Single-cell crop. Bone marrow aspirate smear — 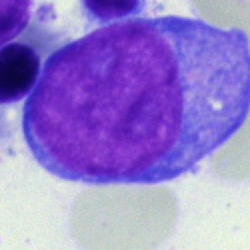

Morphology consistent with a blast.